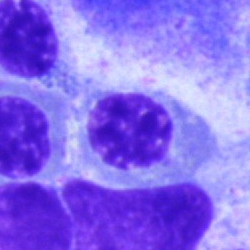
Specimen: bone marrow smear.
Classification: nucleated red blood cell.
Lineage: erythroid.